40× objective, oil immersion · bone marrow aspirate smear — 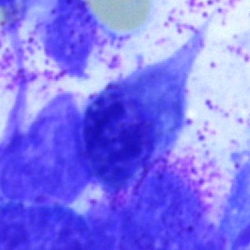 Impression → erythroblast.